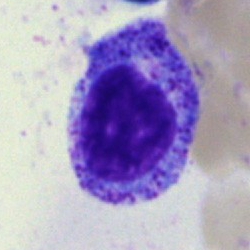
Q: Which cell type is shown here?
A: Myelocyte.